Bone marrow smear: 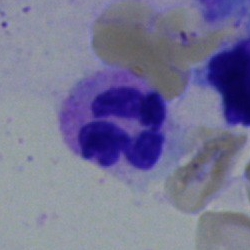 Cell type: segmented neutrophil.